Bone marrow aspirate smear. May-Grünwald-Giemsa/Pappenheim stain:
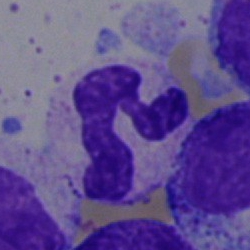Cell at the center identified as a neutrophil (segmented).